Peripheral blood film · cell of interest centered in the field
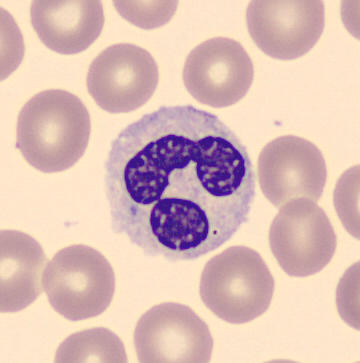 Cell type: polymorphonuclear neutrophil.